Bone marrow smear: 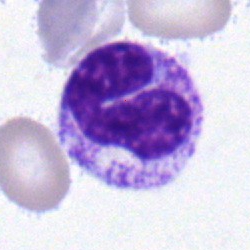 Cell type = band-form neutrophil.